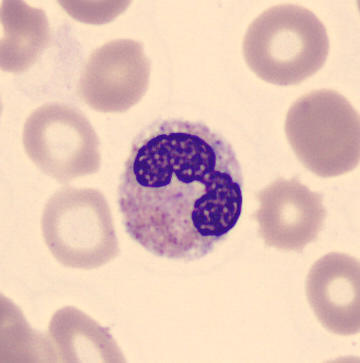Acquisition: CellaVision DM96; peripheral blood film; cell of interest centered in the field. A neutrophil (band).